Bone marrow smear · brightfield, 40× oil-immersion objective · 250×250 px.
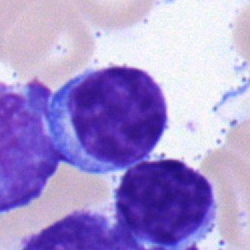Lymphocyte.